Bone marrow smear · 40× objective, oil immersion: 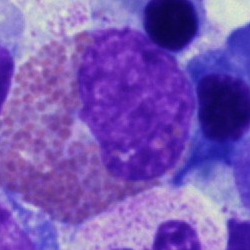
Morphological class = eosinophil.